Bone marrow smear. Cell of interest centered in the field. Pappenheim-stained.
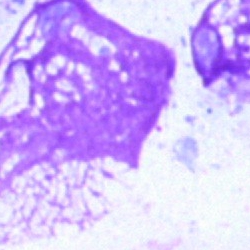

Specimen: bone marrow smear.
Morphological class: artefact.